Bone marrow aspirate smear.
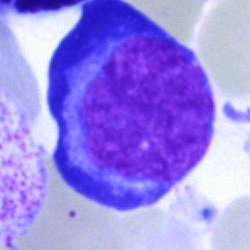

Cell at the center identified as an erythroblast.